Peripheral blood film
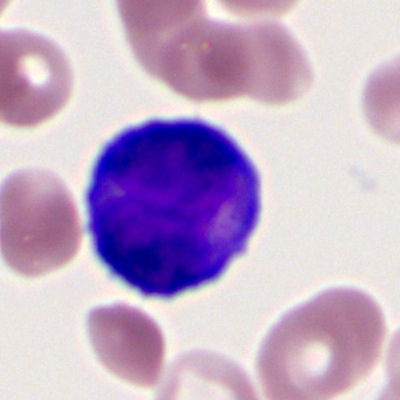 The cell shown is a myeloblast.